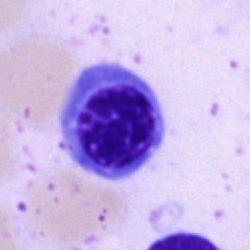

Q: What is the morphological classification of this cell?
A: An erythroblast.